Bone marrow aspirate smear. 250×250. 40× objective, oil immersion — 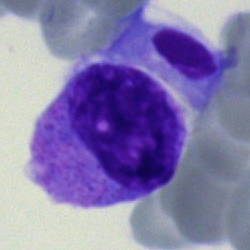 Q: Identify the cell.
A: It is a monocyte.